Bone marrow smear: 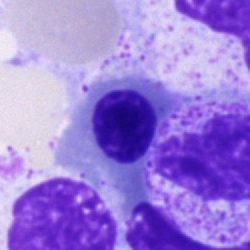Morphology — nucleated red cell.